Peripheral blood film
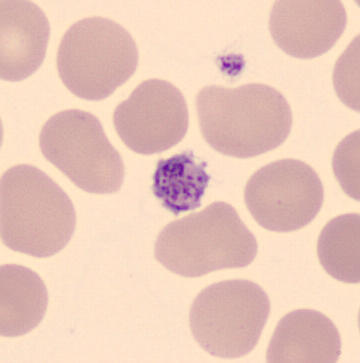

Cell type: platelet.